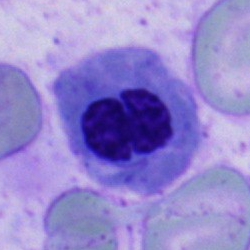
Specimen: bone marrow aspirate smear.
Cell: nucleated red cell.